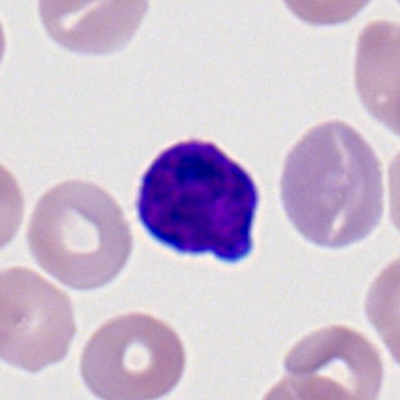{"cell_type": "typical lymphocyte"}